Bone marrow aspirate smear.
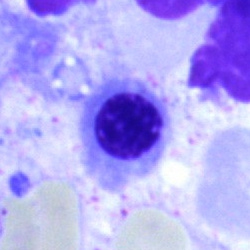
Cell type — nucleated red cell.